Bone marrow aspirate smear. May-Grünwald-Giemsa stain — 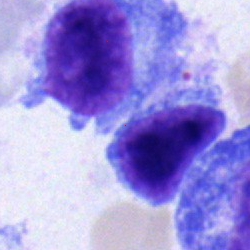
{"cell_type": "lymphocyte", "lineage": "lymphoid"}